Bone marrow aspirate smear. Cell of interest centered in the field. Image size 250×250.
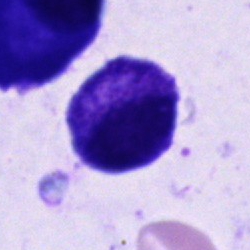
Q: What type of cell is this?
A: This is an unidentifiable cell.